Bone marrow smear — 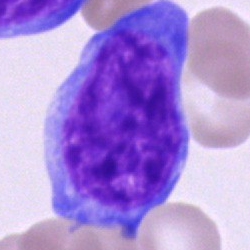
This is a blast.